Cropped around one cell · peripheral blood film: 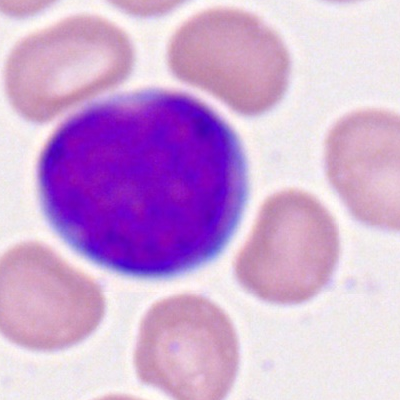Morphological class = myeloblast.